Bone marrow aspirate smear; cropped around one cell: 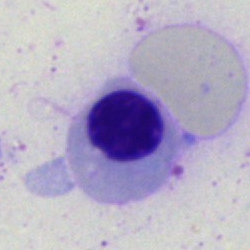

Morphological class — nucleated red blood cell.